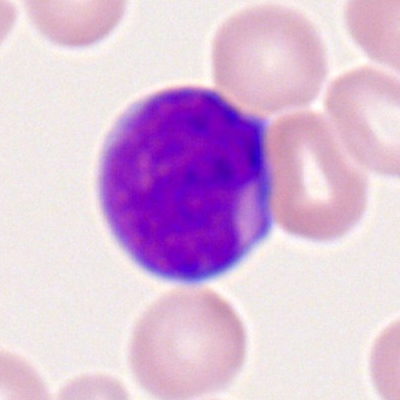

Single-cell crop from a peripheral blood smear: myeloid blast.